Bone marrow aspirate smear; 250×250 — 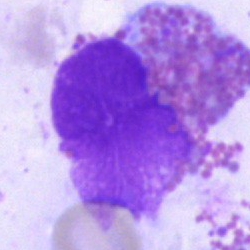 Cell: eosinophilic granulocyte.